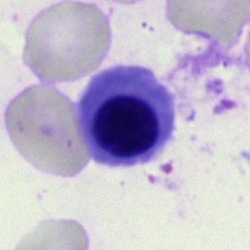{"cell_type": "nucleated red blood cell"}